Field centered on one cell. 100× oil immersion, 14.14 px/µm. Peripheral blood smear — 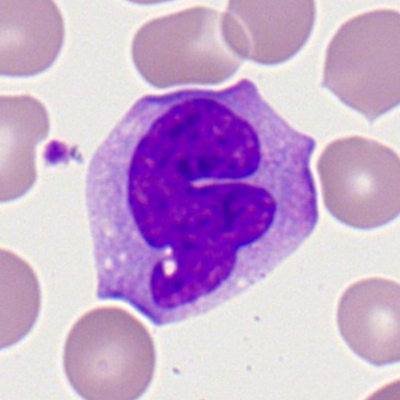Impression — monocyte.